Bone marrow smear · 250×250 — 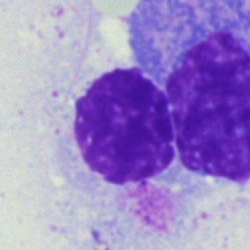 Q: What is shown here?
A: This is an artifact.